Bone marrow smear:
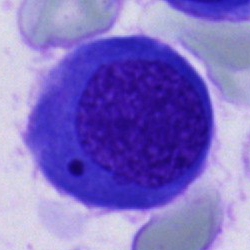

Impression — nucleated red cell.